May-Grünwald-Giemsa stain · bone marrow smear — 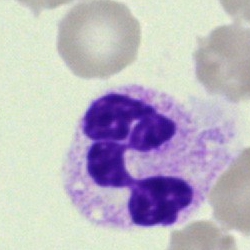

Neutrophil (segmented).